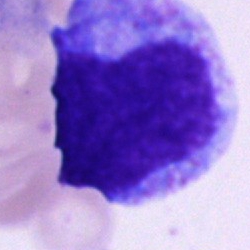 The classification is progranulocyte.